Bone marrow aspirate smear: 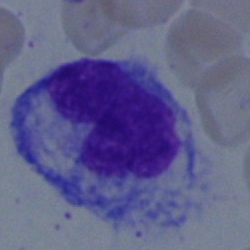Monocyte.